100× oil immersion; peripheral blood smear.
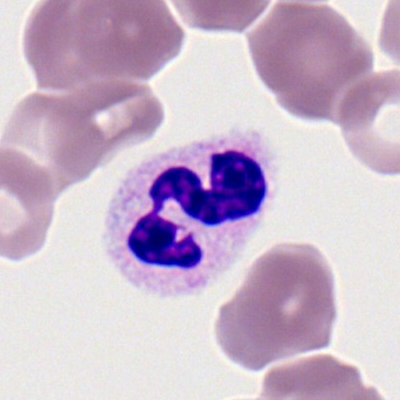Specimen: peripheral blood film.
Morphological class: neutrophil (segmented).
Lineage: myeloid.